Bone marrow smear — 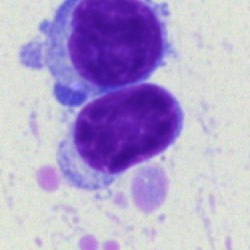

{"cell_type": "lymphocyte"}